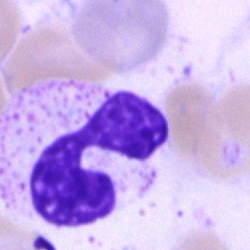Q: Identify the cell.
A: A neutrophil (segmented).